Bone marrow smear
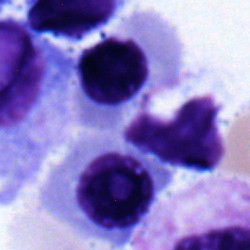

Morphology consistent with a nucleated red blood cell.